May-Grünwald-Giemsa/Pappenheim stain. Bone marrow aspirate smear — 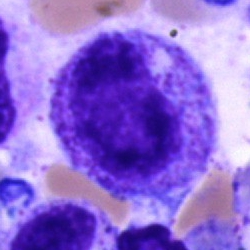Morphological class — progranulocyte.